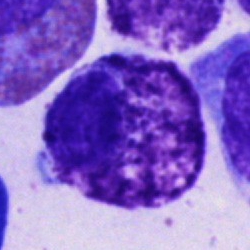

Cell = other cell type.